Bone marrow smear — 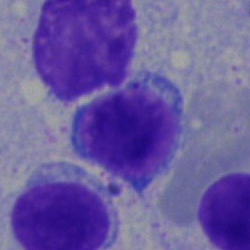 Q: What is shown here?
A: It is a lymphocyte.